Bone marrow aspirate smear
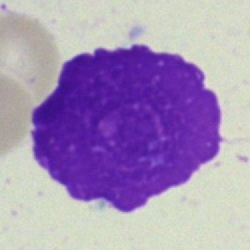 Q: What is shown here?
A: This is an artifact.